Peripheral blood film; MGG-stained: 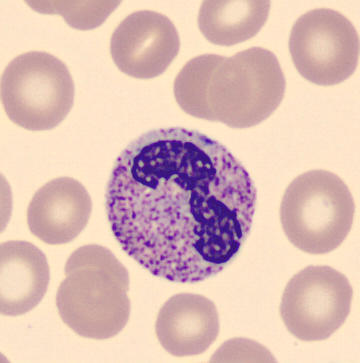{"cell_type": "band neutrophil", "lineage": "myeloid"}